Pappenheim-stained · bone marrow aspirate smear · brightfield, 40× oil-immersion objective — 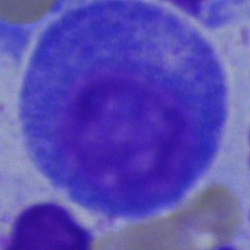
Q: What is the morphological classification of this cell?
A: A progranulocyte.